400×400; Romanowsky stain; peripheral blood smear
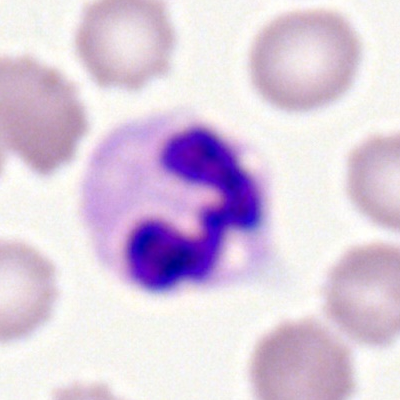

Q: What cell is this?
A: It is a polymorphonuclear neutrophil.